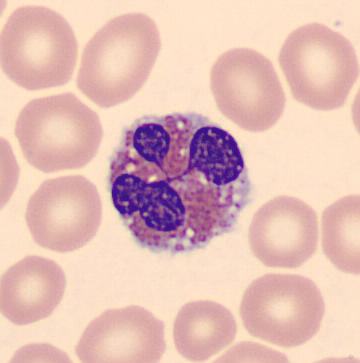Preparation: Single-cell crop. 360×363.

Specimen: peripheral blood smear.
Cell type: eosinophil.